400×400; peripheral blood film.
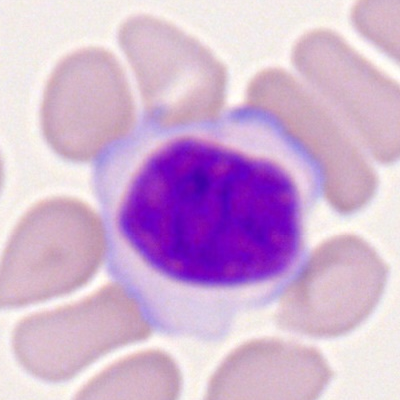
Specimen: peripheral blood film.
Classification: lymphocyte.